Bone marrow aspirate smear · May-Grünwald-Giemsa/Pappenheim stain · brightfield microscopy, 40× oil immersion:
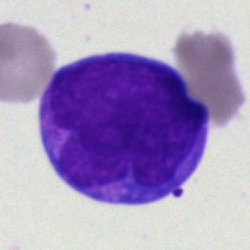 Classification — blast cell.